Peripheral blood smear; Romanowsky-stained — 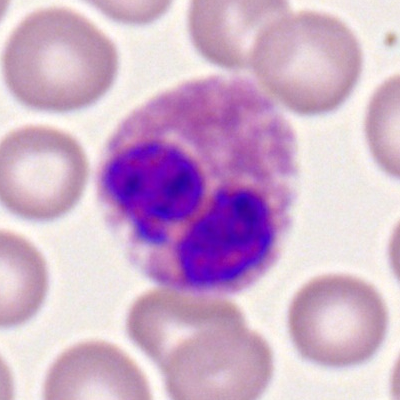 The cell shown is an eosinophil.